Bone marrow aspirate smear.
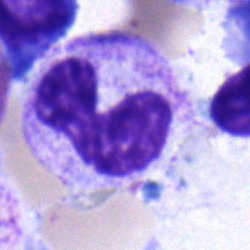

Cell at the center identified as a metamyelocyte.